Peripheral blood smear — 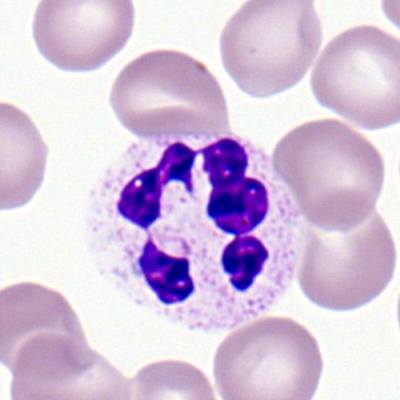 Cell at the center identified as a polymorphonuclear neutrophil.